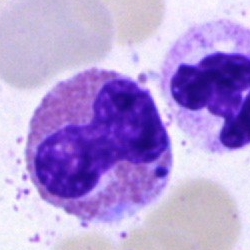 Impression → eosinophilic granulocyte.